Bone marrow aspirate smear; May-Grünwald-Giemsa/Pappenheim stain — 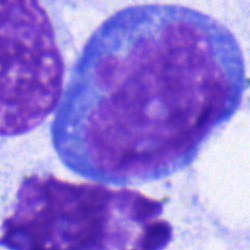 Morphology consistent with a blast.